40× oil immersion. 250 by 250 pixels. Bone marrow aspirate smear:
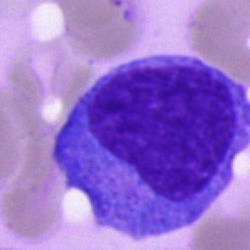 Q: What cell is this?
A: This is a progranulocyte.